Bone marrow aspirate smear:
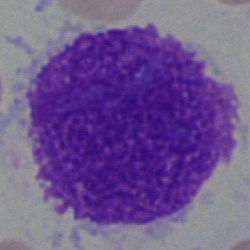

Cell — artefact.